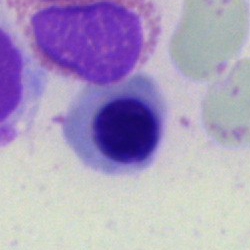

Q: What is the morphological classification of this cell?
A: This is a nucleated red blood cell.